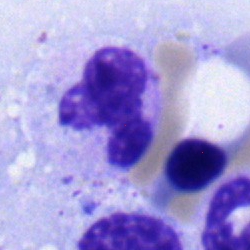

Cell = neutrophil (segmented).